Bone marrow aspirate smear — 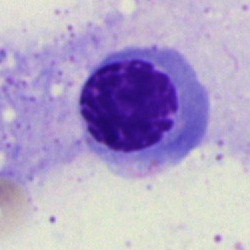

Cell = erythroblast.